Bone marrow smear:
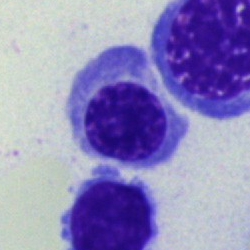 Nucleated red blood cell.